Peripheral blood film:
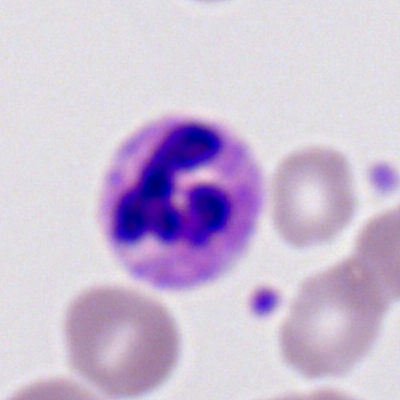 Morphology — polymorphonuclear neutrophil.